Bone marrow smear. 40× objective, oil immersion. Image size 250×250.
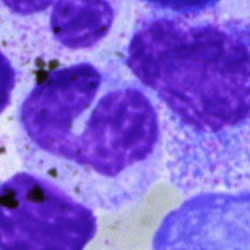The cell shown is a segmented neutrophil.